Brightfield, 40× oil-immersion objective · single-cell crop · bone marrow aspirate smear: 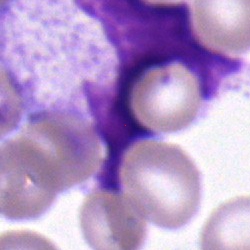The morphological class is neutrophil (segmented).